Bone marrow aspirate smear · 250 by 250 pixels:
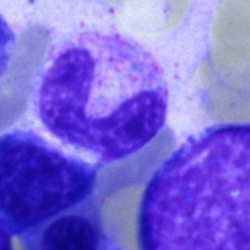
Band neutrophil.